May-Grünwald-Giemsa/Pappenheim stain. Bone marrow aspirate smear. Brightfield microscopy, 40× oil immersion
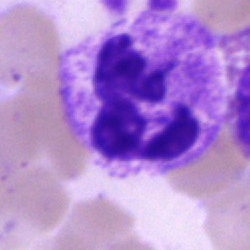 Specimen: bone marrow smear.
Cell type: segmented neutrophil.
Lineage: myeloid.